Bone marrow aspirate smear · field centered on one cell.
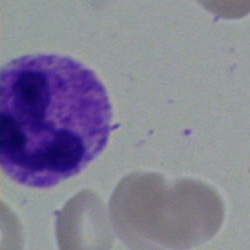
Cell: neutrophil (segmented).